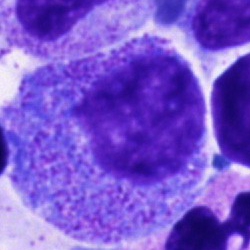

Cell at the center identified as a progranulocyte.